Bone marrow aspirate smear:
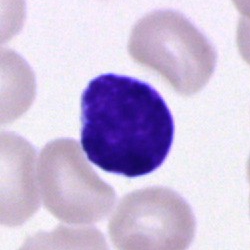 Showing a lymphocyte.